Bone marrow aspirate smear; 250×250
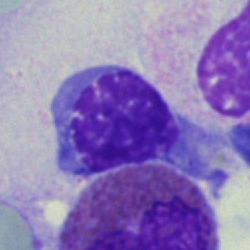The morphological class is nucleated red blood cell.